Single-cell crop · bone marrow aspirate smear: 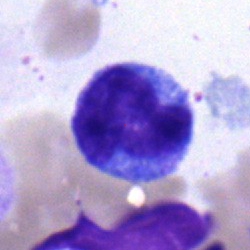
Q: What is shown here?
A: A monocyte.